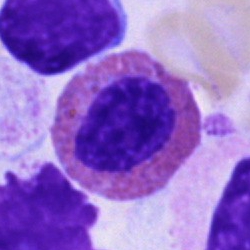Q: What is shown here?
A: An eosinophil.